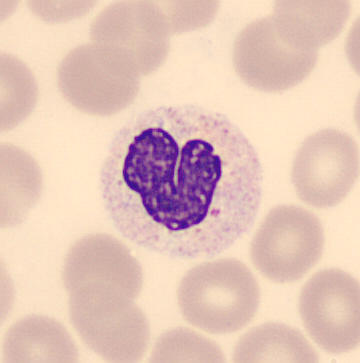The cell type is neutrophil (band).